Bone marrow aspirate smear:
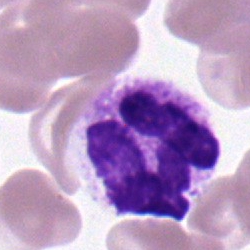

The cell shown is a polymorphonuclear neutrophil.